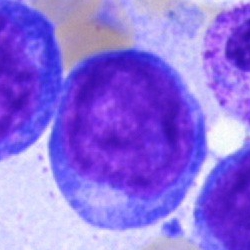Morphology — blast.